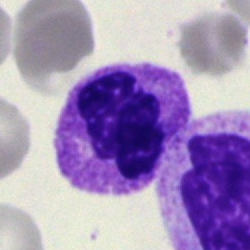Cell type: segmented neutrophil.